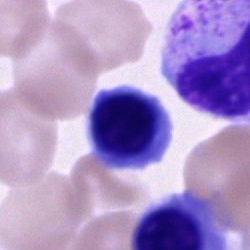

Specimen: bone marrow aspirate smear.
Cell: erythroblast.
Lineage: erythroid.